Bone marrow aspirate smear — 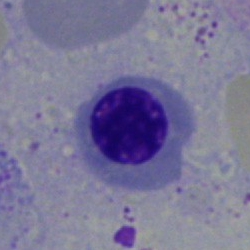
Specimen: bone marrow aspirate smear.
Cell type: nucleated red cell.